MGG-stained. Bone marrow smear. 250×250:
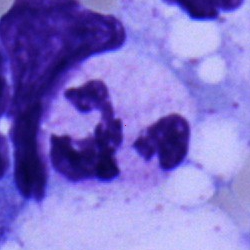Classification: polymorphonuclear neutrophil.